Bone marrow smear — 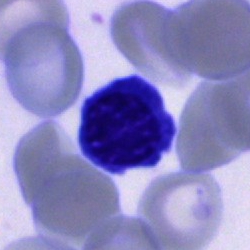

{"cell_type": "nucleated red cell", "lineage": "erythroid"}